Peripheral blood film. 400 by 400 pixels.
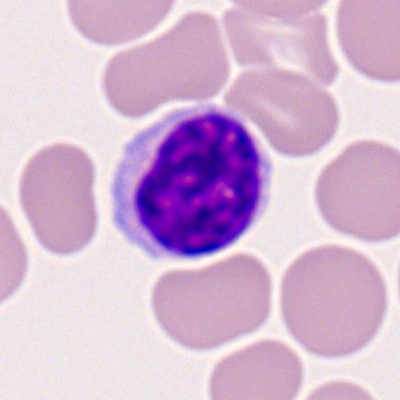Q: What is shown here?
A: A typical lymphocyte.